Bone marrow smear · 40× objective, oil immersion:
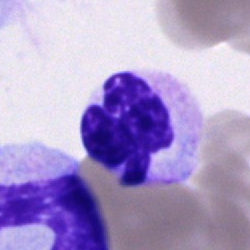Showing a polymorphonuclear neutrophil.